Bone marrow smear. Image size 250×250: 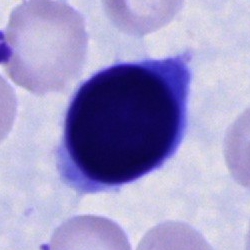
Morphology consistent with an unidentifiable cell.